Field centered on one cell. Bone marrow aspirate smear. MGG-stained.
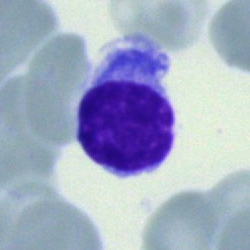
The cell shown is a lymphocyte.